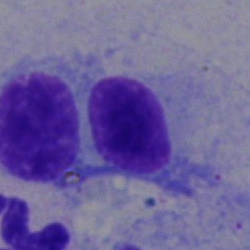
Cell — lymphocyte.